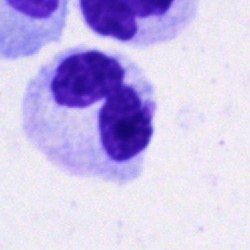
A segmented neutrophil on a bone marrow smear.